MGG-stained. Bone marrow aspirate smear: 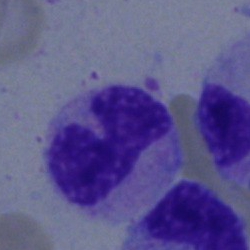Specimen: bone marrow aspirate smear.
Morphological class: neutrophil (segmented).
Lineage: myeloid.